Bone marrow smear:
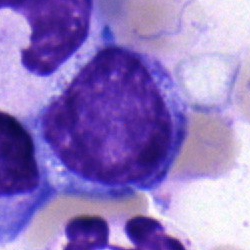A lymphocyte.